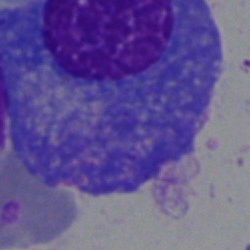
A plasmacyte on a bone marrow smear.